May-Grünwald-Giemsa stain; bone marrow smear
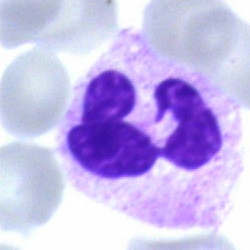
The cell type is neutrophil (segmented).